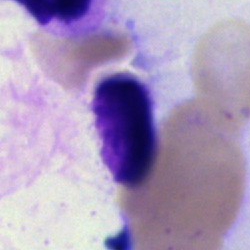 Q: What is shown here?
A: An artefact.